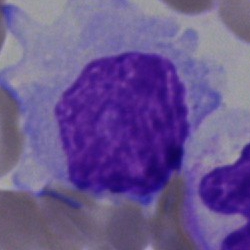 The morphological class is hairy cell.